Bone marrow smear.
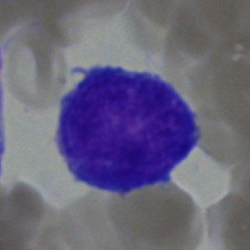
This is a blast.